Cell of interest centered in the field · 250×250 px · bone marrow aspirate smear — 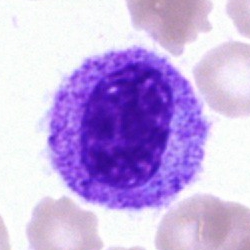 The cell shown is a myelocyte.